Bone marrow aspirate smear. 250×250 — 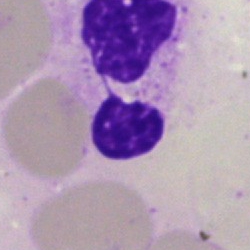Morphology — polymorphonuclear neutrophil.